Cell of interest centered in the field; bone marrow aspirate smear:
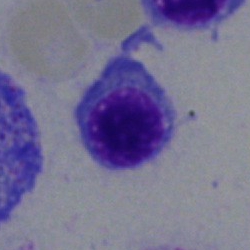
Q: What is the morphological classification of this cell?
A: Normoblast.